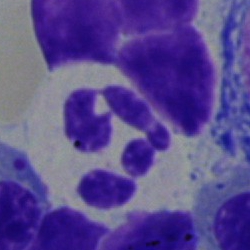A segmented neutrophil.